MGG-stained; bone marrow aspirate smear.
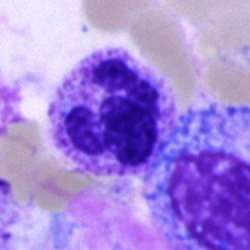
Impression → neutrophil (segmented).